Peripheral blood film.
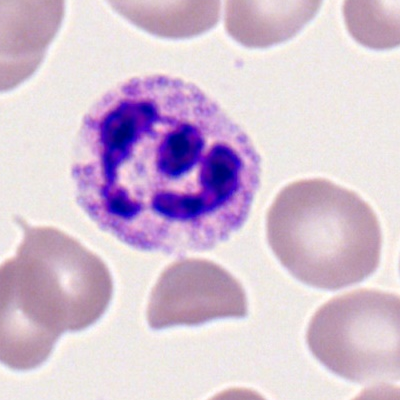{"cell_type": "neutrophil (segmented)"}